Bone marrow aspirate smear — 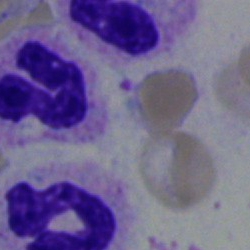Cell at the center identified as a polymorphonuclear neutrophil.